Bone marrow smear; May-Grünwald-Giemsa/Pappenheim stain
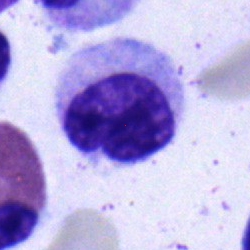 Q: What is the morphological classification of this cell?
A: It is a myelocyte.